Brightfield, 40× oil-immersion objective. Bone marrow smear. 250×250
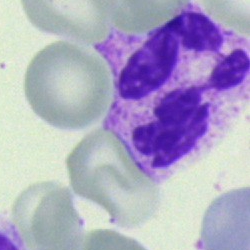
Morphological class: segmented neutrophil.